Peripheral blood smear: 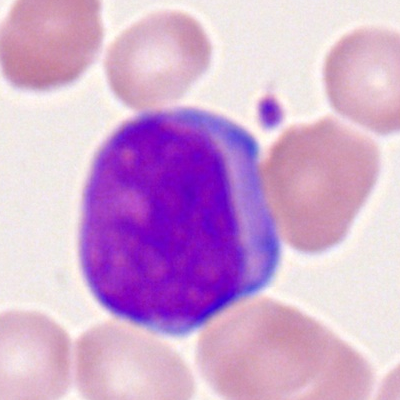

Myeloblast.